Bone marrow aspirate smear:
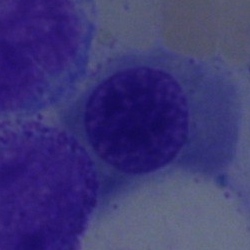
Q: Identify the cell.
A: A nucleated red blood cell.